Bone marrow aspirate smear · 250×250 px: 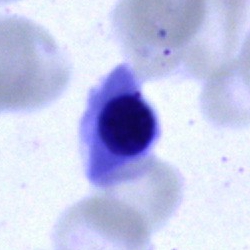 Q: Identify the cell.
A: This is an erythroblast.